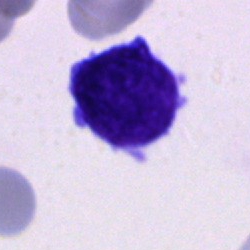Q: Which cell type is shown here?
A: This is a blast cell.